Bone marrow aspirate smear
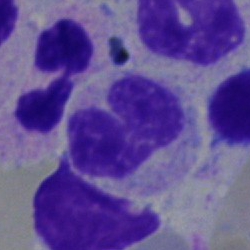

The morphological class is neutrophil (band).